Bone marrow aspirate smear.
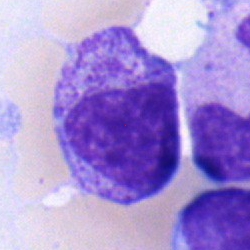

{"cell_type": "myelocyte"}